Bone marrow smear. May-Grünwald-Giemsa stain: 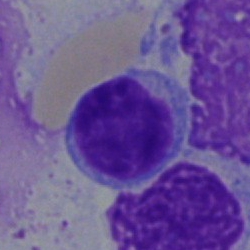

Showing a lymphocyte.